Bone marrow smear
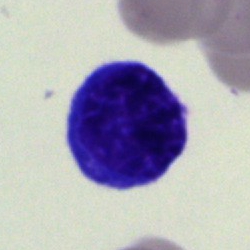 Classification — lymphocyte.